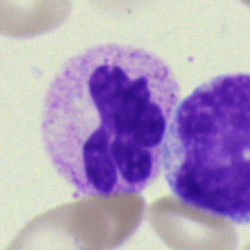
Cell = polymorphonuclear neutrophil.